Cropped around one cell; peripheral blood film
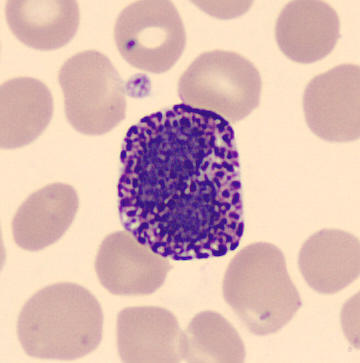
Specimen: peripheral blood film.
Morphological class: basophilic granulocyte.
Lineage: myeloid.